Bone marrow aspirate smear; MGG-stained.
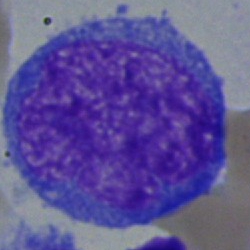

A blast.